Peripheral blood film
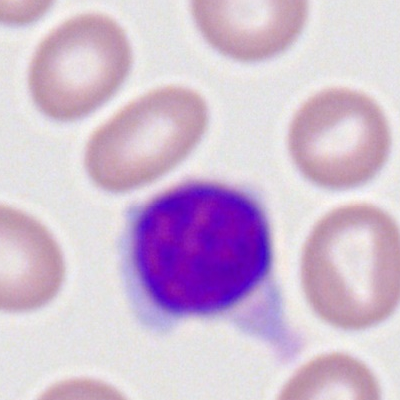 Morphology — lymphocyte.